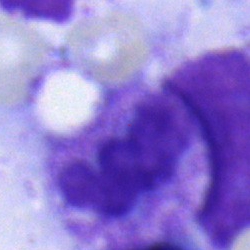Impression — polymorphonuclear neutrophil.